Bone marrow aspirate smear
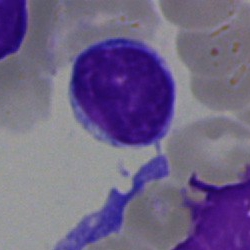 Q: What is the morphological classification of this cell?
A: A lymphocyte.